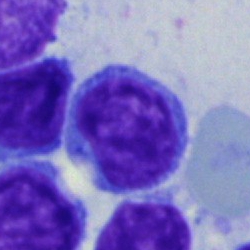

Lymphocyte.